Bone marrow smear
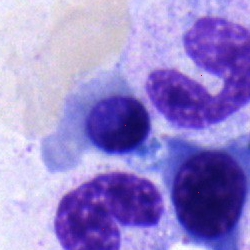 The cell type is nucleated red cell.